Bone marrow smear:
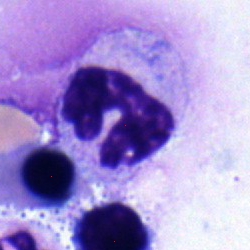

Neutrophil (band).